400 by 400 pixels · peripheral blood film
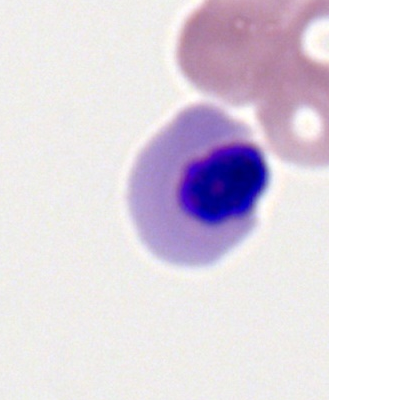
Specimen: peripheral blood film.
Cell type: nucleated red cell.